Bone marrow aspirate smear · brightfield microscopy, 40× oil immersion · MGG-stained: 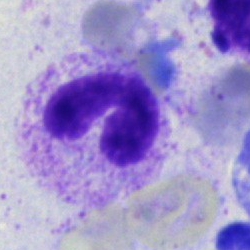Cell type: segmented neutrophil.